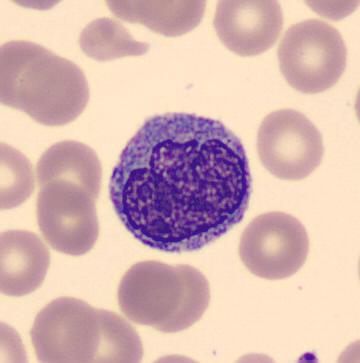
Peripheral blood film. CellaVision DM96 digital cell image.
Cell = monocyte.